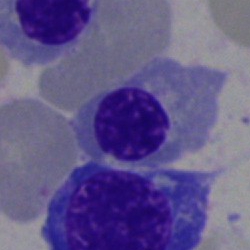

The cell shown is a normoblast.